Bone marrow aspirate smear — 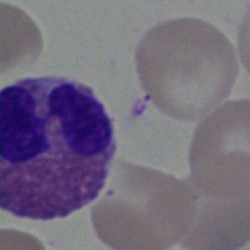
{"cell_type": "eosinophilic granulocyte", "lineage": "myeloid"}